Bone marrow smear.
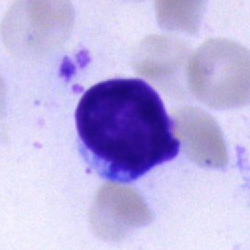This is a lymphocyte.